Bone marrow aspirate smear; single-cell crop; 40× oil immersion: 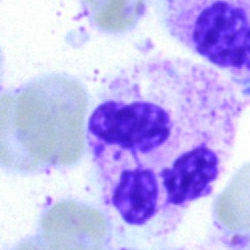 A segmented neutrophil.